Brightfield microscopy, 40× oil immersion. Bone marrow aspirate smear. 250×250.
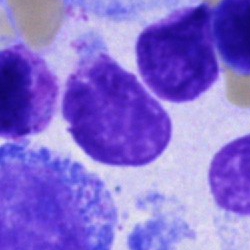 Morphology consistent with an unidentifiable cell.